Bone marrow aspirate smear — 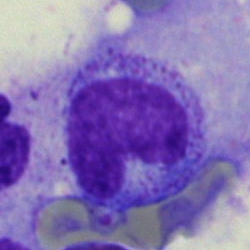 Q: Which cell type is shown here?
A: Metamyelocyte.